Bone marrow aspirate smear — 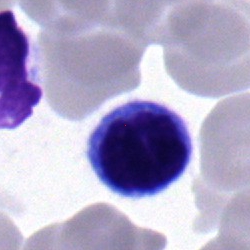Specimen: bone marrow smear.
Cell type: lymphocyte.